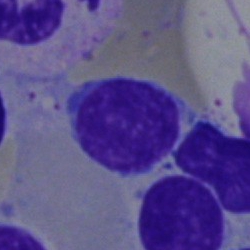
The cell is lymphocyte.